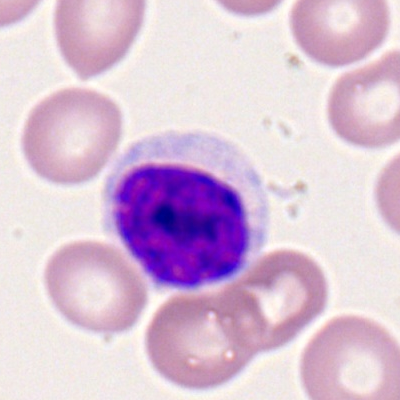
A lymphocyte on a peripheral blood smear.